Bone marrow smear; brightfield microscopy, 40× oil immersion: 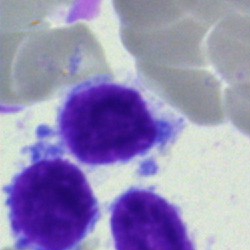
Morphological class — lymphocyte.